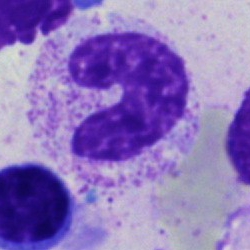 Q: Which cell type is shown here?
A: It is a band neutrophil.